Bone marrow aspirate smear.
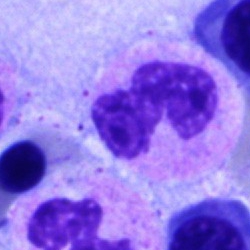

Morphology consistent with a band-form neutrophil.